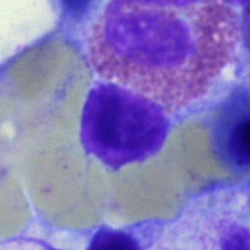

Cell: lymphocyte.